Bone marrow aspirate smear
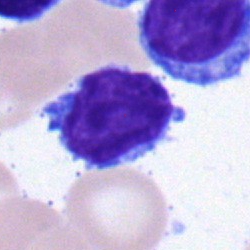
A lymphocyte.